Bone marrow smear:
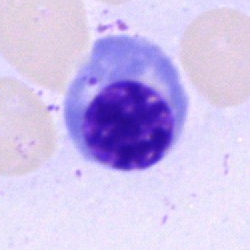 Impression — nucleated red blood cell.